Peripheral blood film: 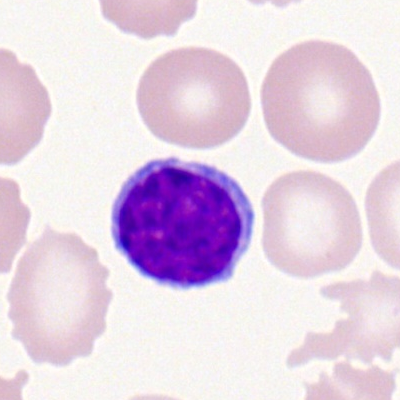
The cell shown is a lymphocyte.